Bone marrow smear:
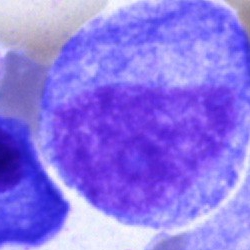 The morphological class is promyelocyte.